Bone marrow aspirate smear · MGG-stained — 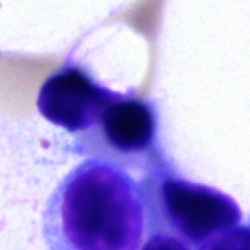 Morphology consistent with an artefact.